Peripheral blood smear. Romanowsky-stained — 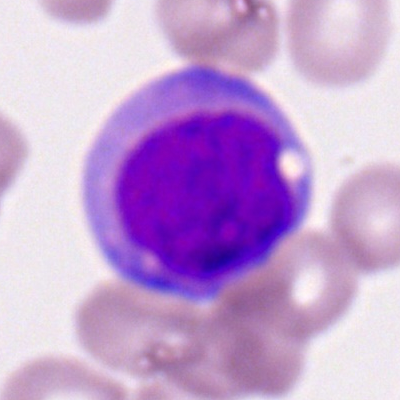A myeloid blast.